Bone marrow smear; single-cell crop; 250×250 px:
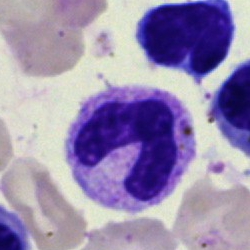Morphology — polymorphonuclear neutrophil.